Bone marrow aspirate smear: 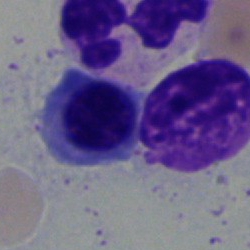
{"cell_type": "erythroblast", "lineage": "erythroid"}